Bone marrow smear; 250×250 px: 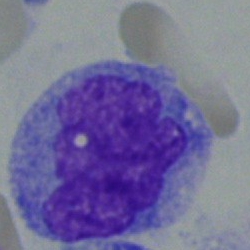

The cell is monocyte.